40× objective, oil immersion; bone marrow aspirate smear — 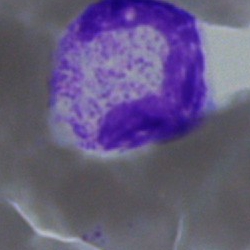 Specimen: bone marrow aspirate smear.
Classification: segmented neutrophil.
Lineage: myeloid.